May-Grünwald-Giemsa stain · bone marrow aspirate smear: 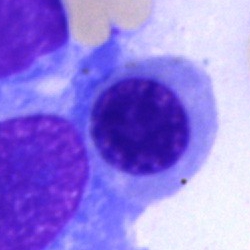
Q: What is the morphological classification of this cell?
A: A nucleated red blood cell.